Bone marrow aspirate smear · 250 by 250 pixels.
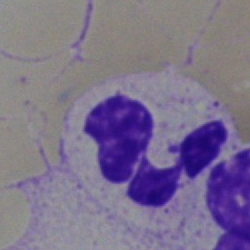 Morphology — polymorphonuclear neutrophil.